Bone marrow aspirate smear.
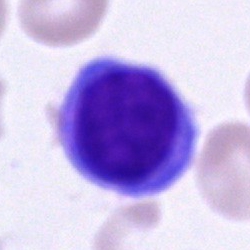 A lymphocyte.